40× objective, oil immersion; May-Grünwald-Giemsa/Pappenheim stain; bone marrow aspirate smear: 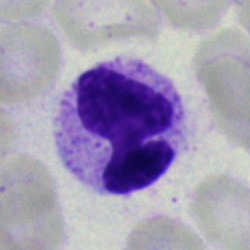
The cell type is band-form neutrophil.